Bone marrow aspirate smear:
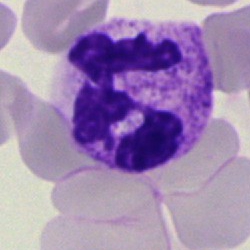 Cell type — neutrophil (segmented).